Bone marrow aspirate smear
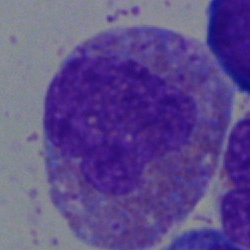 Cell = eosinophilic granulocyte.